Bone marrow smear: 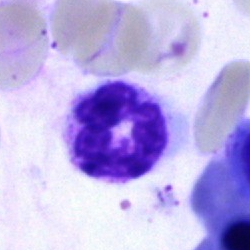 Cell type: segmented neutrophil.